Brightfield, 40× oil-immersion objective. Bone marrow aspirate smear
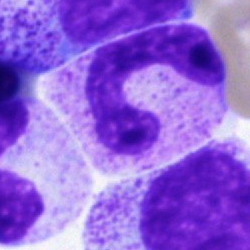 A stab cell.